Cell of interest centered in the field. Bone marrow aspirate smear
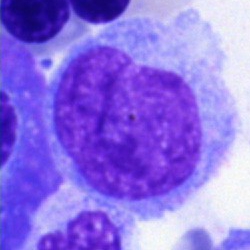
Morphology consistent with a blast cell.